Cell of interest centered in the field · bone marrow aspirate smear.
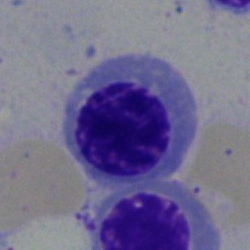

Cell: nucleated red cell.